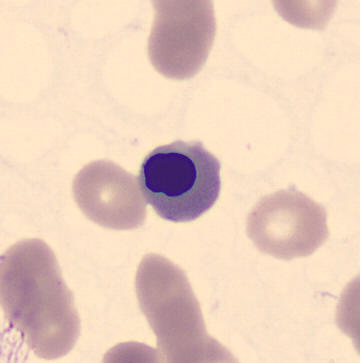
360 by 363 pixels · MGG-stained · peripheral blood film.
Morphology consistent with a nucleated red blood cell.